Bone marrow smear
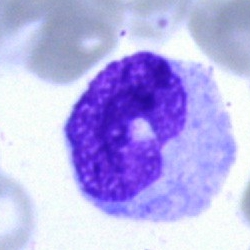 Specimen: bone marrow smear.
Cell: monocyte.